360 by 363 pixels; field centered on one cell; peripheral blood smear:
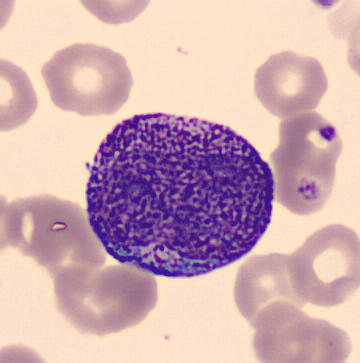Morphological class = progranulocyte.